Bone marrow aspirate smear.
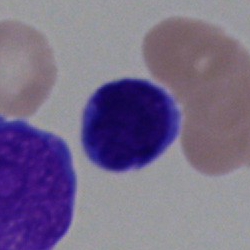

Morphology consistent with a lymphocyte.